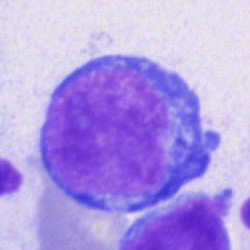Showing a blast.